Bone marrow smear.
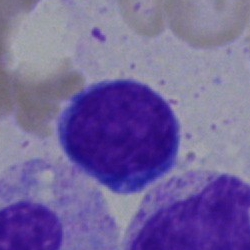
Impression — lymphocyte.